Bone marrow aspirate smear: 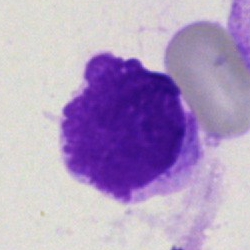 Cell at the center identified as an artefact.